Peripheral blood smear:
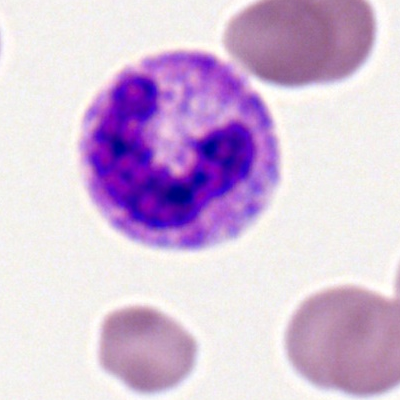 Q: What is shown here?
A: It is a polymorphonuclear neutrophil.